Bone marrow smear. 250 by 250 pixels:
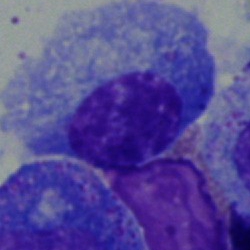

Showing a plasmacyte.